Peripheral blood smear: 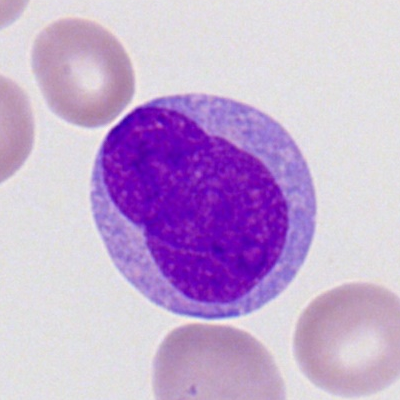

The cell shown is a myeloblast.